Bone marrow smear.
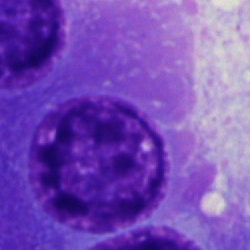
The cell shown is an artifact.